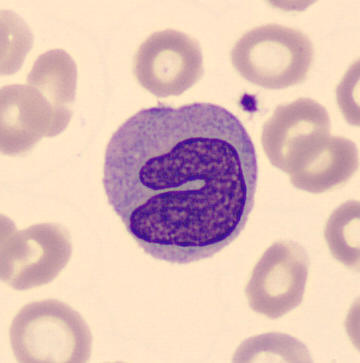

Identified as a monocyte.

Peripheral blood smear.